Bone marrow smear.
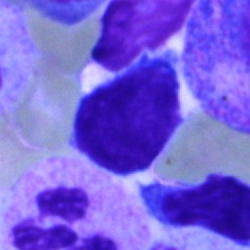Impression → lymphocyte.